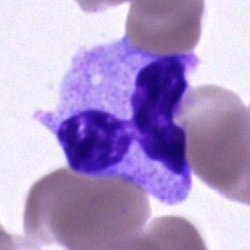
Specimen: bone marrow smear.
Cell: segmented neutrophil.